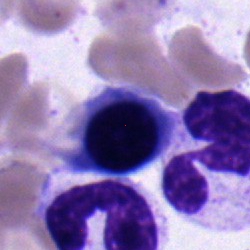 Q: What type of cell is this?
A: This is an erythroblast.